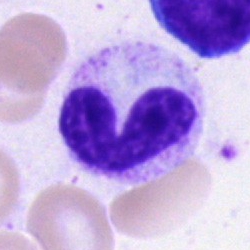Morphology — neutrophil (band).